Bone marrow aspirate smear. 40× oil immersion — 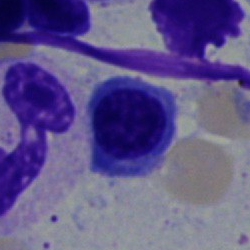 Specimen: bone marrow aspirate smear.
Cell: nucleated red blood cell.